Bone marrow smear; 250×250 px
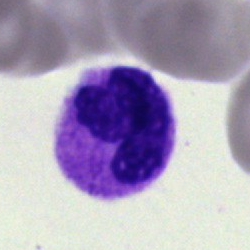
Stab cell.